Bone marrow aspirate smear. 250×250 px. Cell of interest centered in the field — 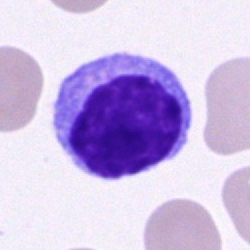 Q: What is shown here?
A: This is a segmented neutrophil.